Bone marrow smear · 250 by 250 pixels
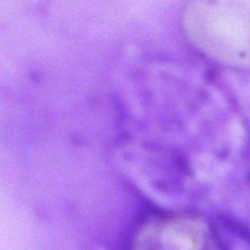

An artefact.